Bone marrow smear · brightfield, 40× oil-immersion objective:
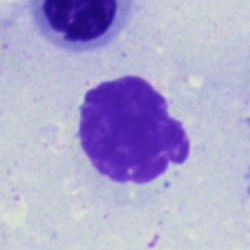

Q: What is shown here?
A: An artefact.